Peripheral blood smear:
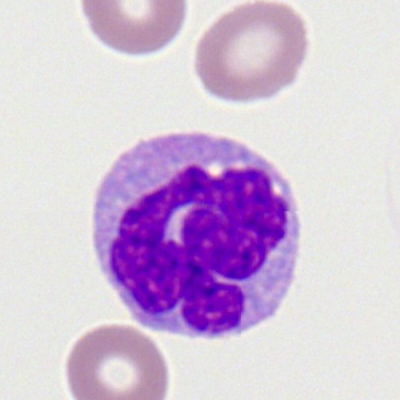Morphology → monocyte.